Bone marrow smear. Brightfield microscopy, 40× oil immersion. 250×250 px:
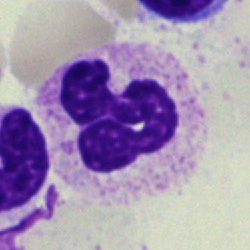
Impression → stab cell.